Peripheral blood smear — 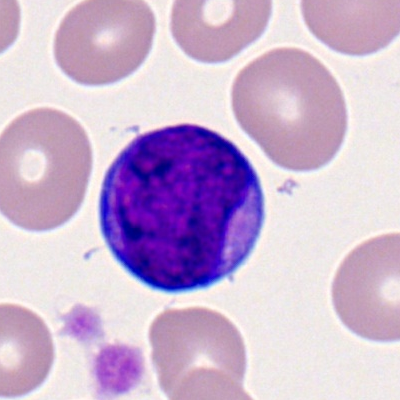 A myeloid blast.